Bone marrow smear; May-Grünwald-Giemsa/Pappenheim stain: 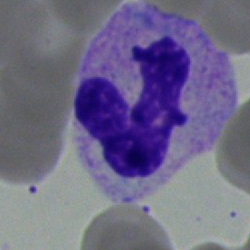
The cell shown is a neutrophil (segmented).